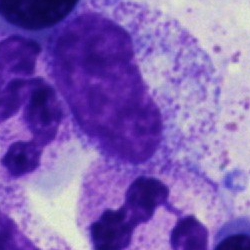 The cell is metamyelocyte.